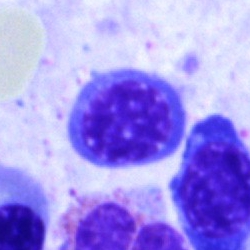{"cell_type": "erythroblast", "lineage": "erythroid"}